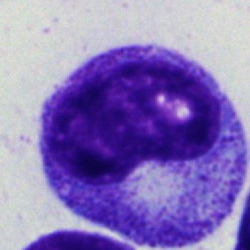Impression — progranulocyte.